Peripheral blood smear — 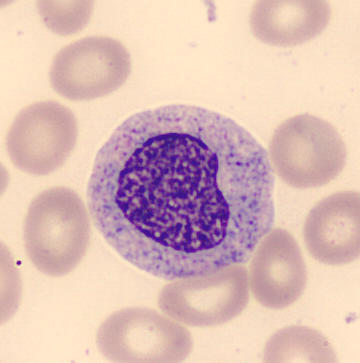

Q: What is this?
A: Myelocyte.